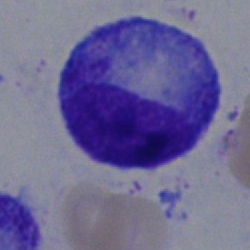 Cell at the center identified as a progranulocyte.